Bone marrow smear: 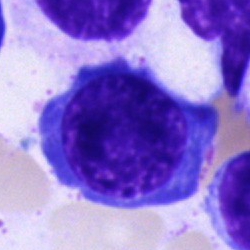Q: Which cell type is shown here?
A: An erythroblast.